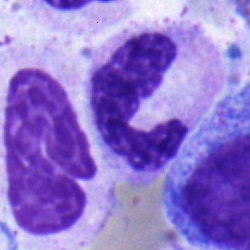

Morphological class = neutrophil (band).